Romanowsky stain. Peripheral blood film:
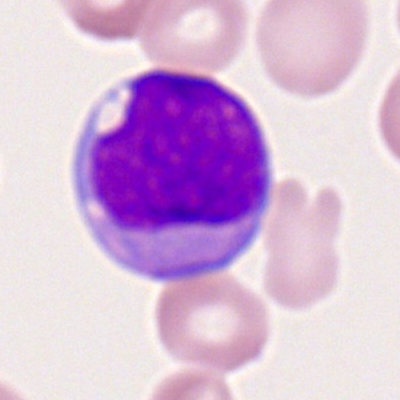 Cell at the center identified as a myeloblast.